May-Grünwald-Giemsa/Pappenheim stain; bone marrow aspirate smear; field centered on one cell: 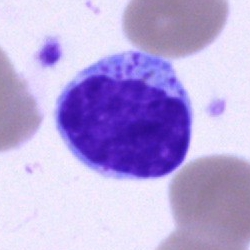
Cell: lymphocyte.